Image size 250×250; bone marrow smear:
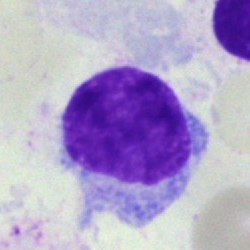 A hairy cell.